Bone marrow smear: 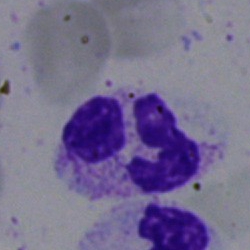
Specimen: bone marrow smear.
Morphological class: segmented neutrophil.